Bone marrow smear. 250×250 px.
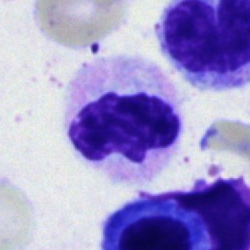

Cell = neutrophil (segmented).